250×250 px · 40× oil immersion · bone marrow aspirate smear:
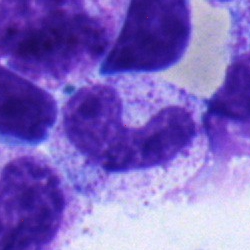

Showing a neutrophil (band).